Single-cell crop; bone marrow smear.
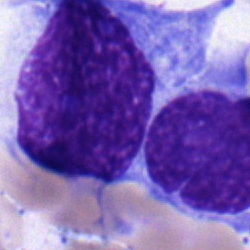Classification — lymphocyte.